Bone marrow smear: 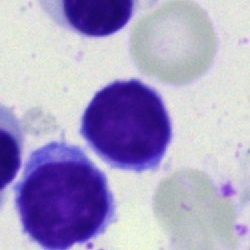Q: Identify the cell.
A: It is a lymphocyte.